100× oil immersion, 14.14 px/µm. Peripheral blood film
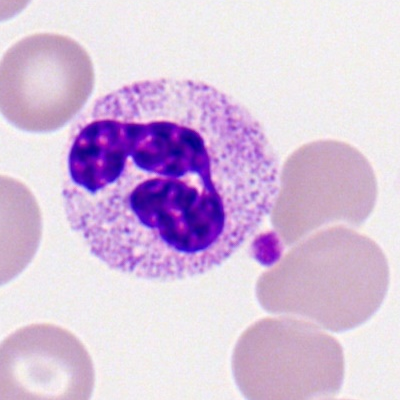Morphology → segmented neutrophil.